Bone marrow smear
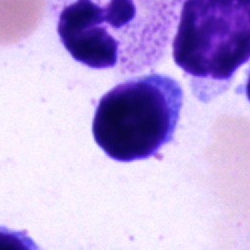 Q: What type of cell is this?
A: It is a lymphocyte.